Image size 400×400; Romanowsky-type stain; peripheral blood smear — 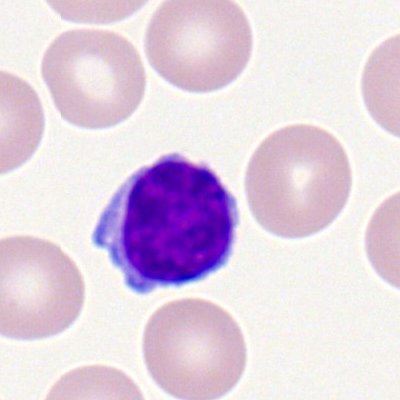
Q: What is the morphological classification of this cell?
A: A lymphocyte.